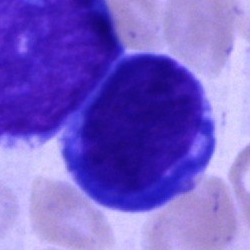

Q: What cell is this?
A: Blast.